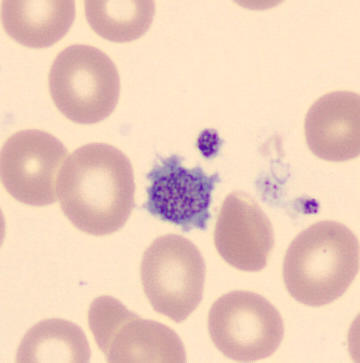

Peripheral blood smear.

This is a thrombocyte.